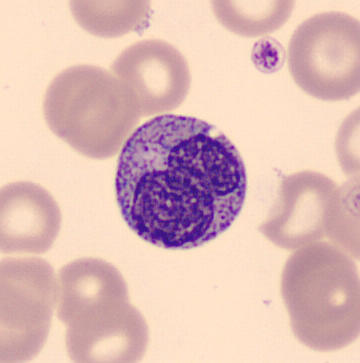This is a metamyelocyte.
Peripheral blood film.